Bone marrow aspirate smear — 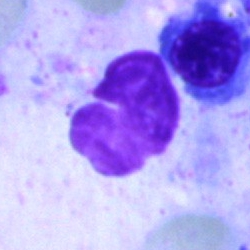
{"cell_type": "artefact"}